MGG-stained · bone marrow aspirate smear:
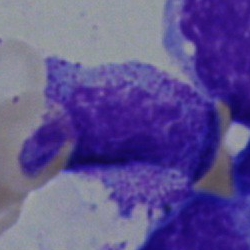

Impression → myelocyte.